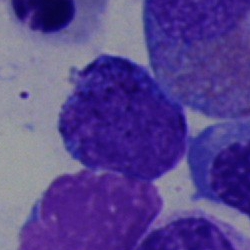Q: Which cell type is shown here?
A: It is a lymphocyte.